Bone marrow smear
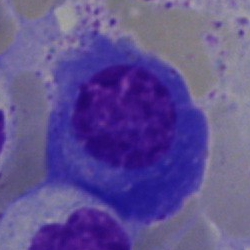 Q: What is shown here?
A: This is a plasma cell.